Bone marrow aspirate smear. Image size 250×250
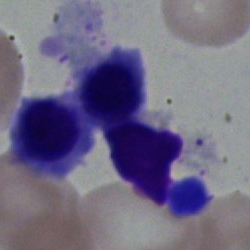Showing a nucleated red cell.